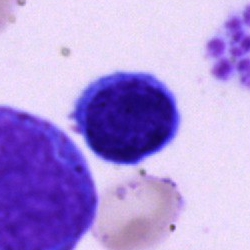
{"cell_type": "lymphocyte", "lineage": "lymphoid"}